Bone marrow aspirate smear:
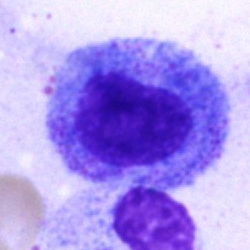Showing a progranulocyte.